250×250 px; cropped around one cell; bone marrow smear:
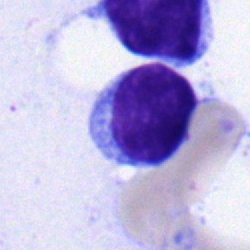 Impression → lymphocyte.